Bone marrow smear. May-Grünwald-Giemsa/Pappenheim stain. Field centered on one cell:
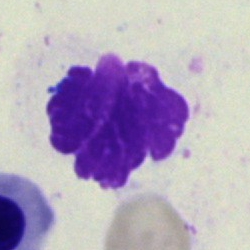
Morphology consistent with an artifact.